Bone marrow aspirate smear: 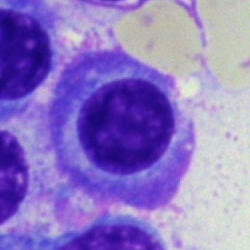Specimen: bone marrow aspirate smear.
Cell type: plasma cell.
Lineage: lymphoid.